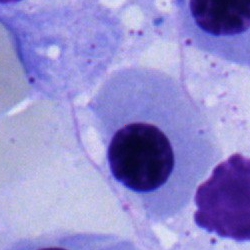 Morphology → normoblast.